Bone marrow smear · 40× objective, oil immersion
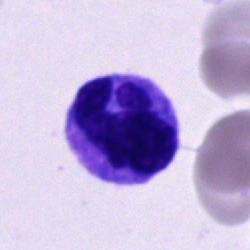
Monocyte.